Field centered on one cell. Peripheral blood smear: 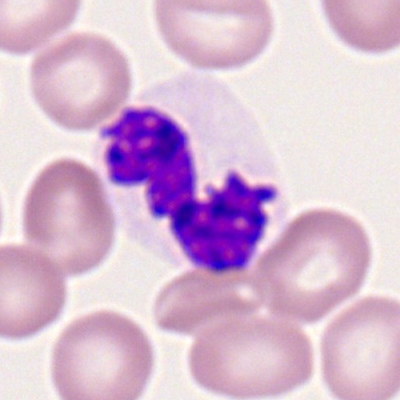Cell type — neutrophil (segmented).